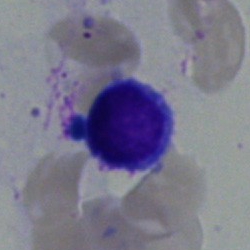 This is a lymphocyte.